Bone marrow aspirate smear:
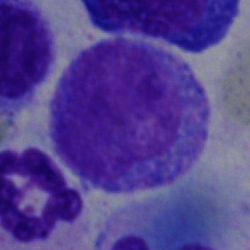{"cell_type": "promyelocyte"}